Bone marrow aspirate smear; MGG-stained; 40× oil immersion
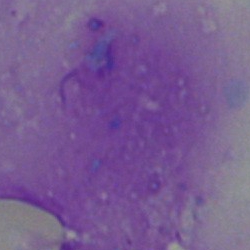 Q: What is shown here?
A: An artefact.